250×250 · bone marrow aspirate smear
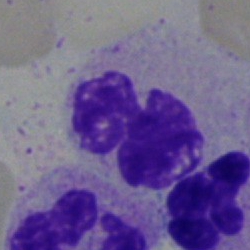

Segmented neutrophil.